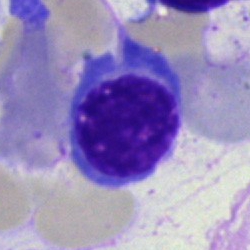

Specimen: bone marrow smear.
Morphological class: nucleated red blood cell.